Bone marrow smear:
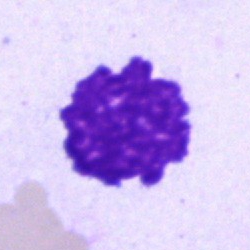Morphology — artifact.